250×250 px · bone marrow aspirate smear
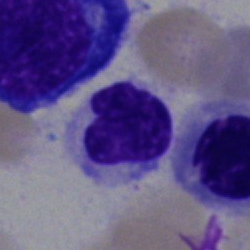 Lymphocyte.